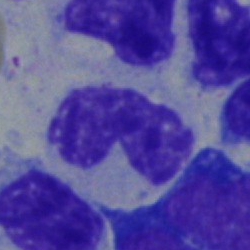 Specimen: bone marrow aspirate smear.
Cell type: band-form neutrophil.
Lineage: myeloid.